250×250 · bone marrow smear
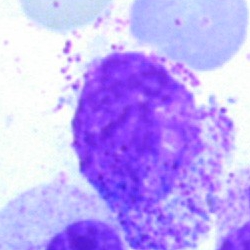 A myelocyte.